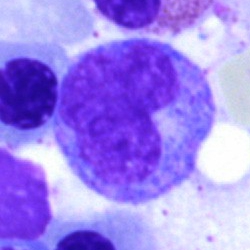
Morphology → monocyte.